Bone marrow smear: 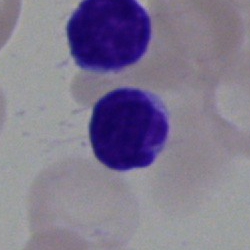 A lymphocyte.